Cropped around one cell; bone marrow smear
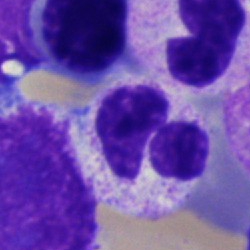 Classification = polymorphonuclear neutrophil.